Bone marrow aspirate smear — 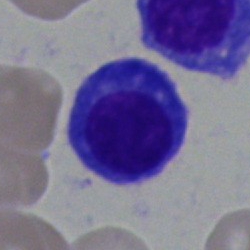Q: Identify the cell.
A: This is a plasmacyte.